Bone marrow smear
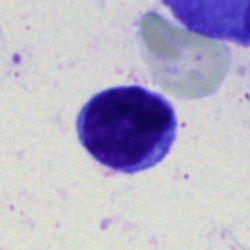Cell type = lymphocyte.